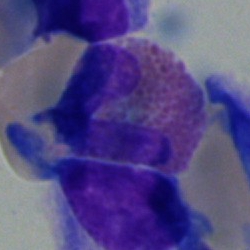 Showing an eosinophil.